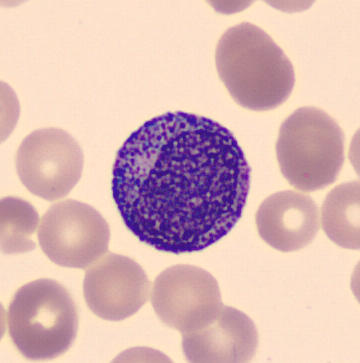The cell shown is a progranulocyte.

Preparation: Peripheral blood smear · MGG stain.